Bone marrow aspirate smear
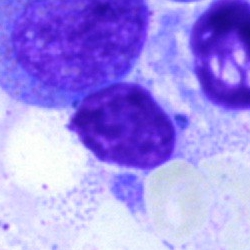 Classification = artefact.